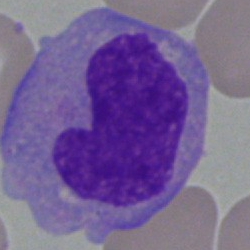

The cell type is monocyte.